Peripheral blood smear.
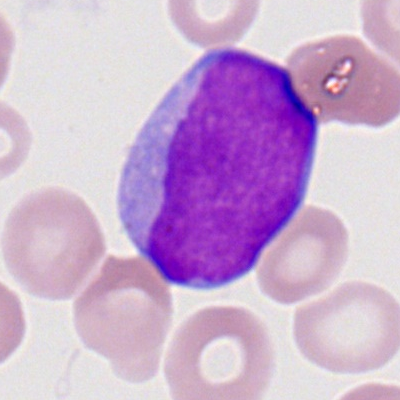

Morphology consistent with a myeloid blast.